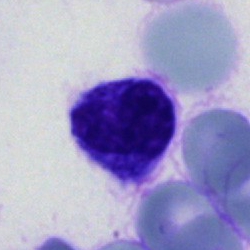 The classification is unidentifiable cell.